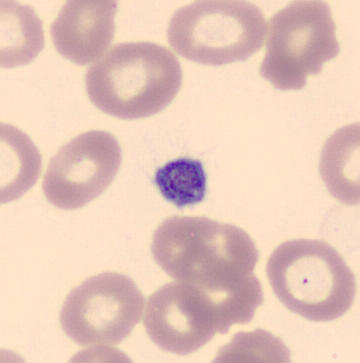
Q: What is shown here?
A: It is a platelet (thrombocyte).